Bone marrow aspirate smear.
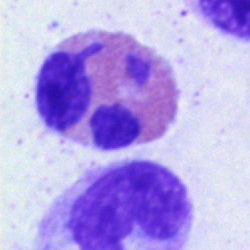
The cell is eosinophil.